Bone marrow aspirate smear; image size 250×250; brightfield microscopy, 40× oil immersion — 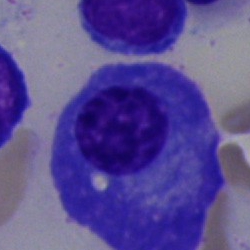 Impression → plasmacyte.